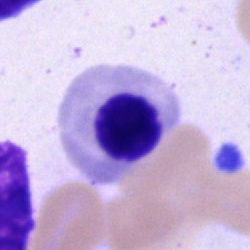
Single-cell crop from a bone marrow smear: nucleated red blood cell.